Bone marrow smear
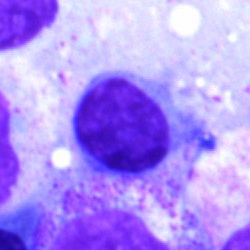 Classification — lymphocyte.